Peripheral blood film: 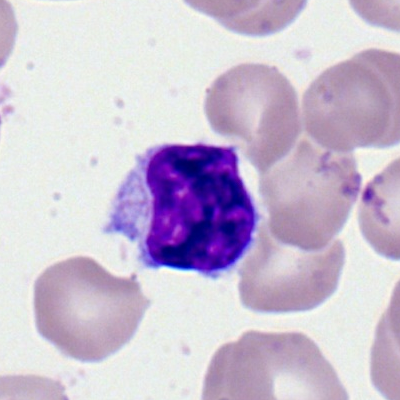A lymphocyte.